Cropped around one cell. Bone marrow aspirate smear:
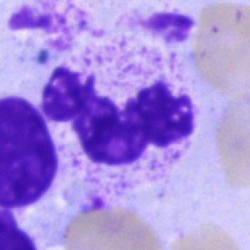Q: What type of cell is this?
A: It is a neutrophil (segmented).